Bone marrow aspirate smear
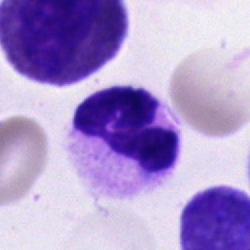 Impression — polymorphonuclear neutrophil.